Bone marrow smear.
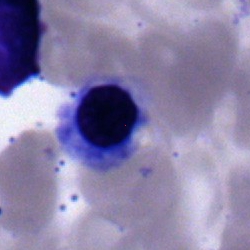Nucleated red blood cell.